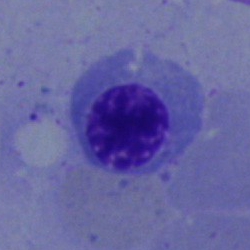Morphological class — nucleated red cell.